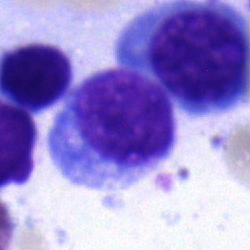{"cell_type": "lymphocyte", "lineage": "lymphoid"}